Bone marrow smear: 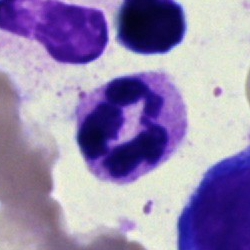 Q: What type of cell is this?
A: This is a neutrophil (segmented).